Single-cell crop · bone marrow smear: 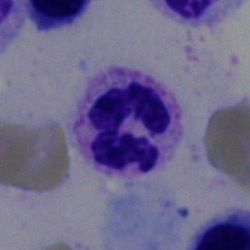 Specimen: bone marrow aspirate smear.
Morphological class: neutrophil (segmented).
Lineage: myeloid.